Field centered on one cell; bone marrow smear: 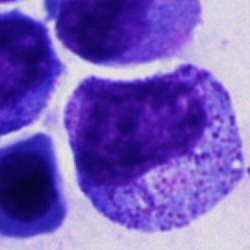Morphology consistent with a promyelocyte.